Bone marrow aspirate smear: 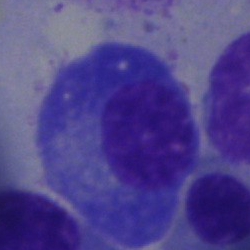 Q: Identify the cell.
A: A plasmacyte.